Bone marrow smear. Image size 250×250: 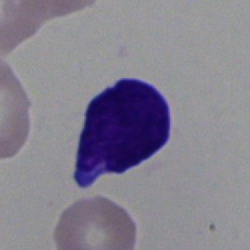
Specimen: bone marrow aspirate smear.
Cell type: blast.